Bone marrow aspirate smear:
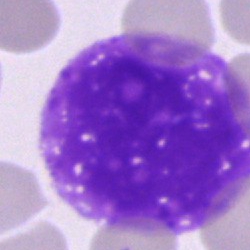Classification — artefact.